Cell of interest centered in the field. Brightfield microscopy, 40× oil immersion. Bone marrow aspirate smear:
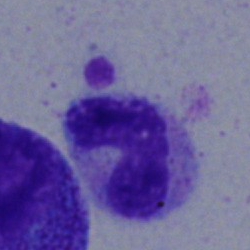
Cell: neutrophil (segmented).